Bone marrow smear · 250×250 · field centered on one cell:
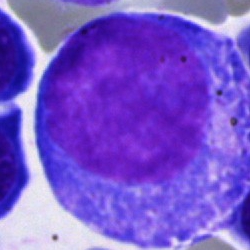Specimen: bone marrow smear.
Classification: promyelocyte.
Lineage: myeloid.